Bone marrow smear — 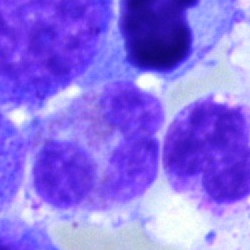
Q: What cell is this?
A: Eosinophilic granulocyte.